May-Grünwald-Giemsa/Pappenheim stain. Bone marrow aspirate smear — 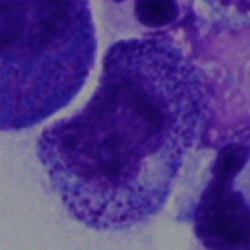

Morphology — promyelocyte.